250×250 px; bone marrow smear — 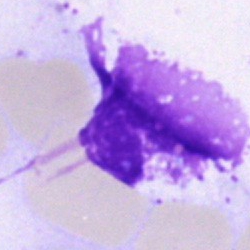

Morphological class: artefact.